Bone marrow aspirate smear · cell of interest centered in the field · May-Grünwald-Giemsa stain.
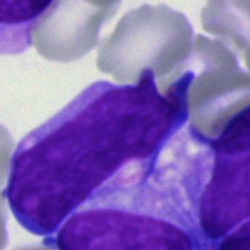
Specimen: bone marrow smear.
Classification: blast.